Bone marrow smear · May-Grünwald-Giemsa/Pappenheim stain · 40× objective, oil immersion:
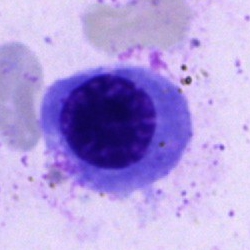
Morphology consistent with a nucleated red blood cell.